Bone marrow smear: 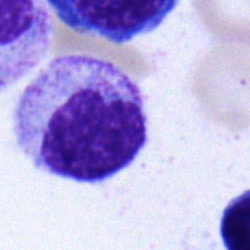A band neutrophil.